Bone marrow aspirate smear:
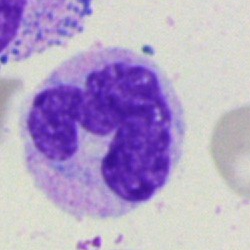

Specimen: bone marrow aspirate smear.
Morphological class: monocyte.
Lineage: myeloid.